Bone marrow smear.
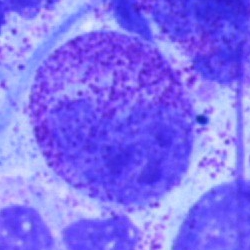 {"cell_type": "myelocyte", "lineage": "myeloid"}